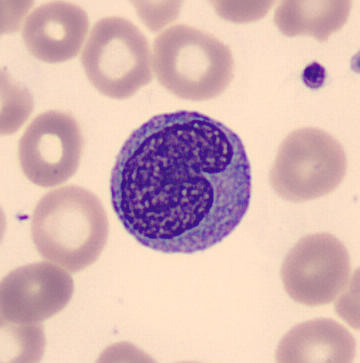

Q: What type of cell is this?
A: Monocyte. Preparation: Peripheral blood smear.